Bone marrow smear:
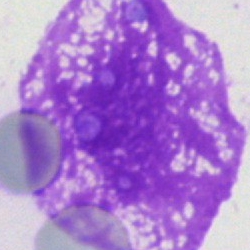

Classification — artefact.